Bone marrow smear
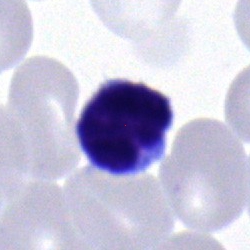

Specimen: bone marrow aspirate smear.
Cell: lymphocyte.
Lineage: lymphoid.